Bone marrow aspirate smear. Image size 250×250. Cropped around one cell.
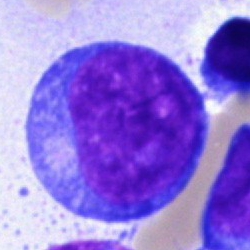

Q: What is the morphological classification of this cell?
A: A blast.